Bone marrow aspirate smear. Image size 250×250:
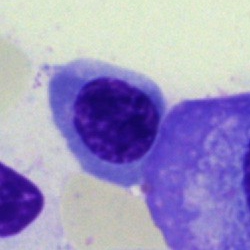 The cell type is nucleated red blood cell.